May-Grünwald-Giemsa stain · bone marrow aspirate smear
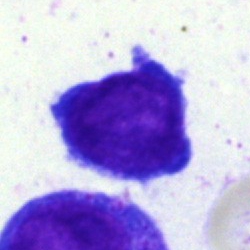
The cell type is pronormoblast.